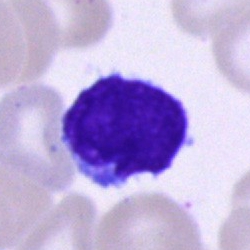
Q: What type of cell is this?
A: Lymphocyte.